Bone marrow aspirate smear. Single-cell crop: 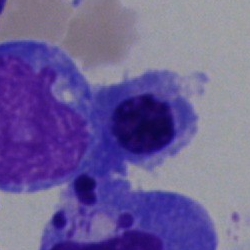
The cell type is nucleated red blood cell.